Field centered on one cell · bone marrow aspirate smear — 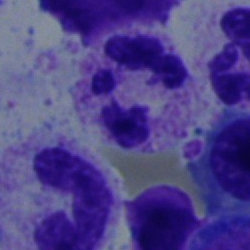
{"cell_type": "neutrophil (segmented)", "lineage": "myeloid"}